Bone marrow aspirate smear — 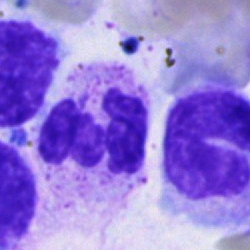

Q: What cell is this?
A: Segmented neutrophil.